Bone marrow smear.
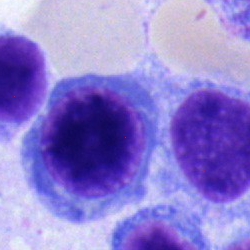
Specimen: bone marrow aspirate smear.
Morphological class: normoblast.
Lineage: erythroid.